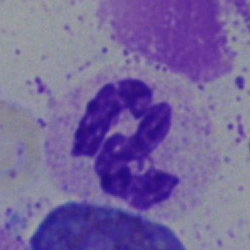 The cell is neutrophil (segmented).